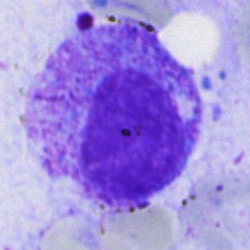Q: What is shown here?
A: It is a myelocyte.